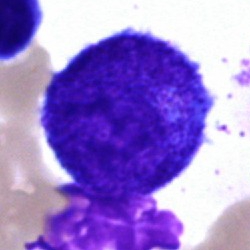

Q: What type of cell is this?
A: Promyelocyte.